Bone marrow aspirate smear. 40× objective, oil immersion:
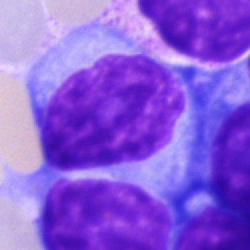

Specimen: bone marrow aspirate smear.
Classification: lymphocyte.
Lineage: lymphoid.